40× objective, oil immersion; cropped around one cell; bone marrow smear:
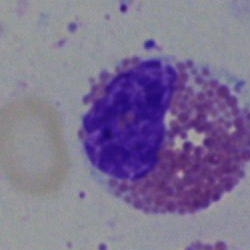Impression → eosinophil.